Peripheral blood film
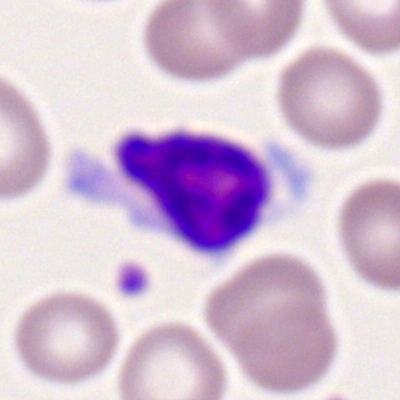
Specimen: peripheral blood smear.
Classification: lymphocyte.